Bone marrow smear: 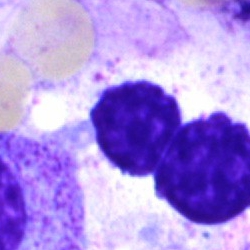

The cell shown is an artefact.